Peripheral blood smear. Romanowsky-stained.
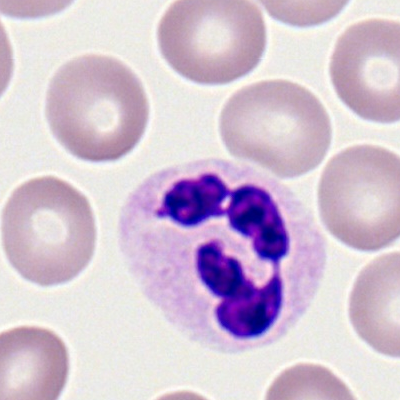

Q: What cell is this?
A: This is a segmented neutrophil.